Bone marrow smear:
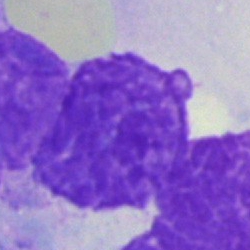The cell type is artefact.